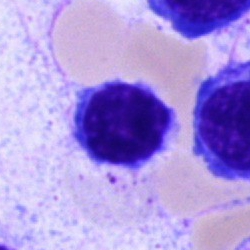

{"cell_type": "lymphocyte", "lineage": "lymphoid"}